Bone marrow aspirate smear. May-Grünwald-Giemsa/Pappenheim stain
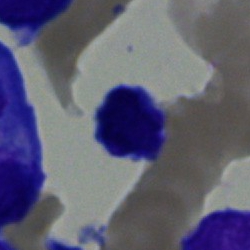 Q: What is shown here?
A: Lymphocyte.